Bone marrow smear
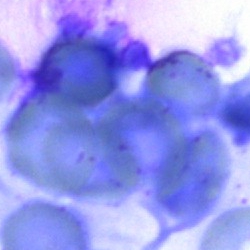
Showing an artefact.